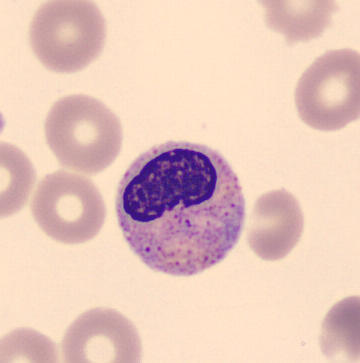
A neutrophil (band).